Bone marrow aspirate smear: 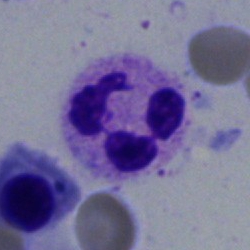

Morphological class = segmented neutrophil.